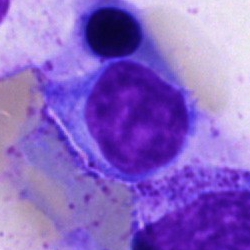

A lymphocyte.